Bone marrow smear. May-Grünwald-Giemsa/Pappenheim stain
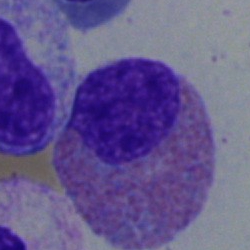
Morphology consistent with an eosinophilic granulocyte.